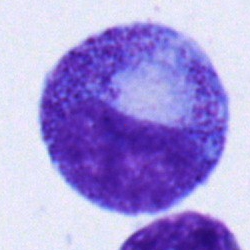 This is a metamyelocyte.